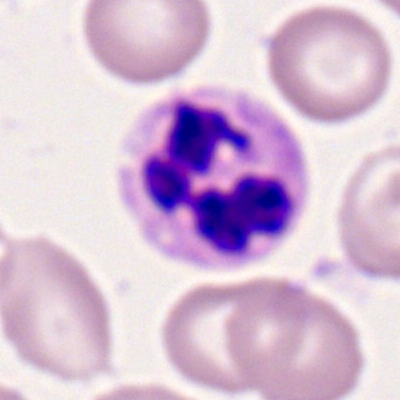

A neutrophil (segmented).